Bone marrow aspirate smear — 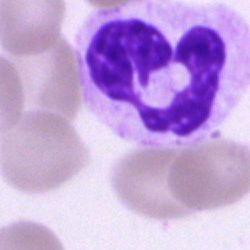
Morphology consistent with a polymorphonuclear neutrophil.